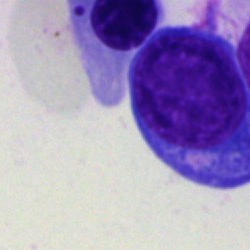 A plasmacyte.